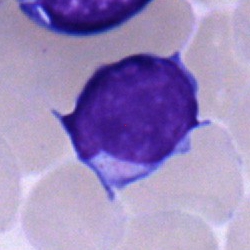 {"cell_type": "lymphocyte"}